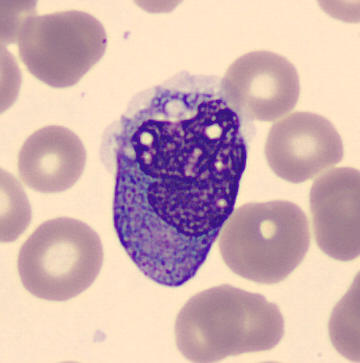 Classification — monocyte.